Bone marrow aspirate smear. Brightfield microscopy, 40× oil immersion — 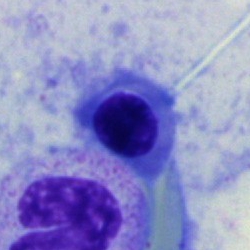
Showing a normoblast.